Bone marrow aspirate smear
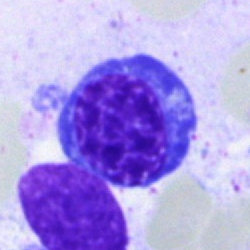 {"cell_type": "nucleated red cell", "lineage": "erythroid"}